Bone marrow smear. MGG-stained — 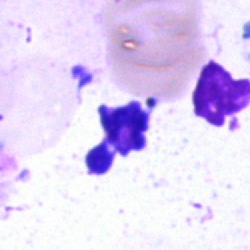Q: What is shown here?
A: Artefact.